Bone marrow smear · May-Grünwald-Giemsa stain · 40× oil immersion
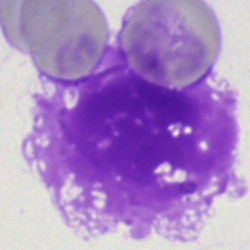

Morphological class — artifact.